Bone marrow aspirate smear — 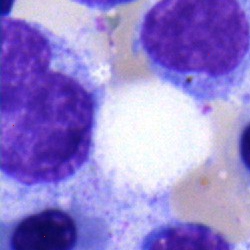
Morphology — metamyelocyte.